Bone marrow smear:
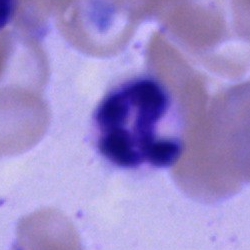
The morphological class is polymorphonuclear neutrophil.